May-Grünwald-Giemsa stain · bone marrow aspirate smear.
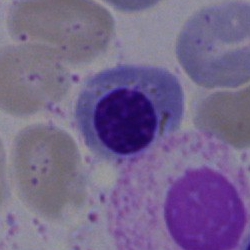Q: What is the morphological classification of this cell?
A: A nucleated red cell.